Peripheral blood film. 400×400 px — 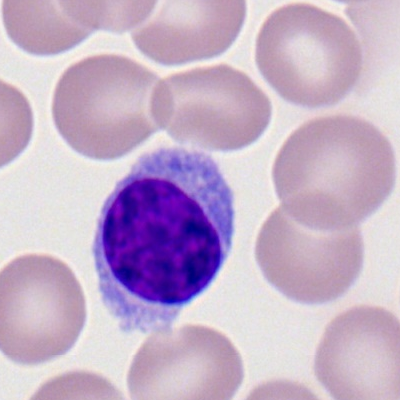Cell at the center identified as a lymphocyte.